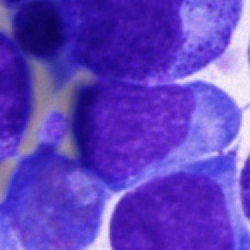A blast cell on a bone marrow smear.